Bone marrow aspirate smear
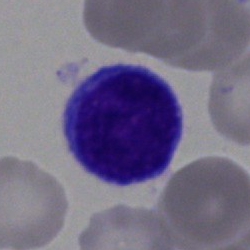 Classification = lymphocyte.